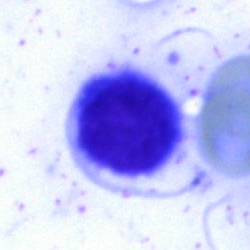

Impression — unidentifiable cell.